Brightfield, 40× oil-immersion objective · bone marrow aspirate smear:
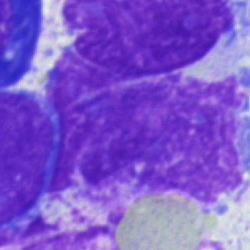

Artifact.